Bone marrow aspirate smear:
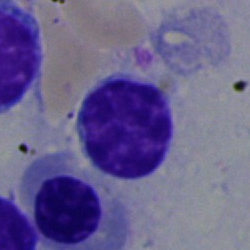 Q: What cell is this?
A: A lymphocyte.